Bone marrow smear:
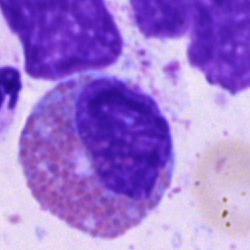Q: Which cell type is shown here?
A: It is an eosinophilic granulocyte.